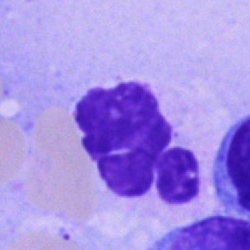
Morphological class = neutrophil (segmented).